Bone marrow aspirate smear:
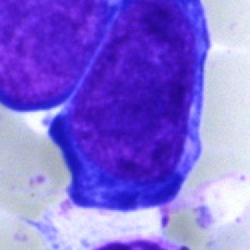
Specimen: bone marrow smear.
Cell: pronormoblast.
Lineage: erythroid.